Bone marrow aspirate smear — 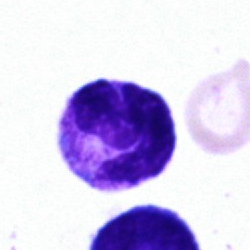
A segmented neutrophil.